Bone marrow aspirate smear; field centered on one cell:
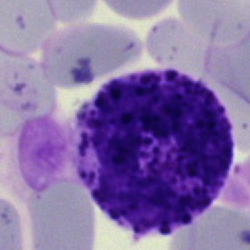 Specimen: bone marrow smear.
Classification: basophilic granulocyte.